250×250 · bone marrow smear — 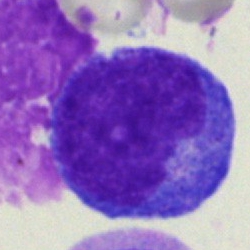

Q: What is the morphological classification of this cell?
A: This is a blast cell.